Bone marrow aspirate smear.
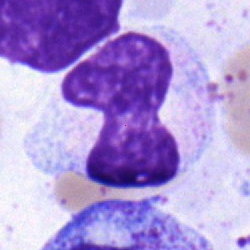
Cell at the center identified as a neutrophil (band).